Bone marrow smear:
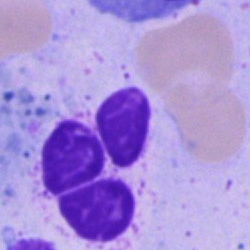 Q: What is the morphological classification of this cell?
A: It is a neutrophil (segmented).